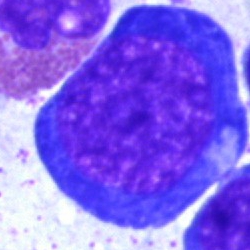 Q: What cell is this?
A: It is an erythroblast.